Bone marrow aspirate smear.
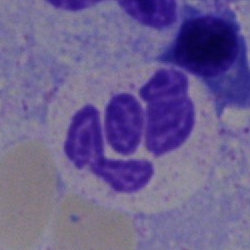
This is a polymorphonuclear neutrophil.